Bone marrow smear · 250×250 px: 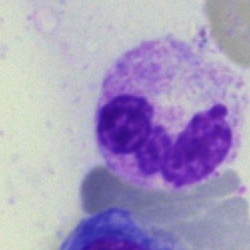
Specimen: bone marrow aspirate smear.
Morphological class: polymorphonuclear neutrophil.